Bone marrow aspirate smear: 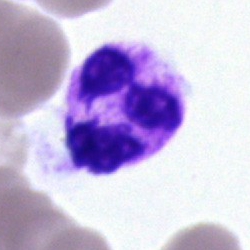 Showing a segmented neutrophil.